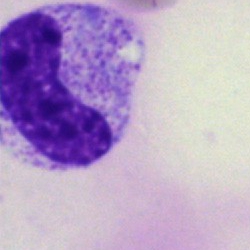
Q: What is the morphological classification of this cell?
A: Band neutrophil.